Bone marrow aspirate smear:
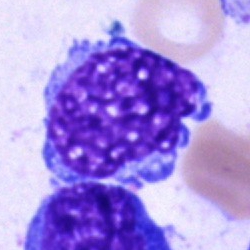

Morphology → blast.